Bone marrow aspirate smear.
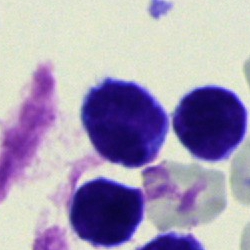Morphology → lymphocyte.